Bone marrow aspirate smear.
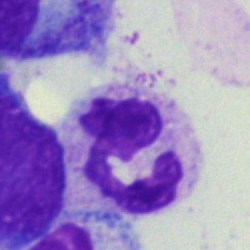
Q: Which cell type is shown here?
A: Polymorphonuclear neutrophil.